Bone marrow smear; brightfield, 40× oil-immersion objective; MGG-stained:
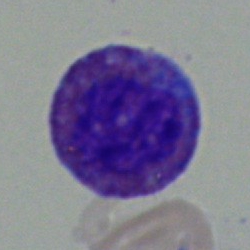Cell — eosinophilic granulocyte.